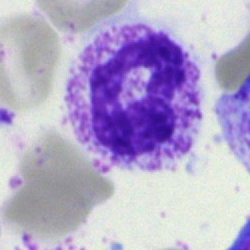 The cell shown is a segmented neutrophil.